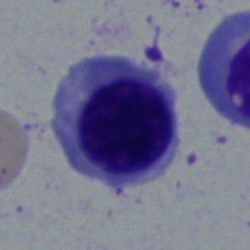Q: What is the morphological classification of this cell?
A: It is an erythroblast.